Bone marrow smear — 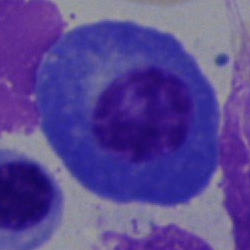
Cell type — plasmacyte.